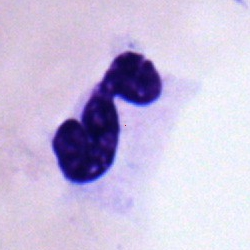
Cell type: neutrophil (segmented).